250×250 · bone marrow smear · 40× oil immersion: 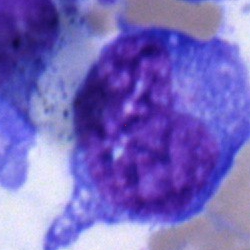

Q: Identify the cell.
A: It is a blast.